Bone marrow smear · 40× oil immersion:
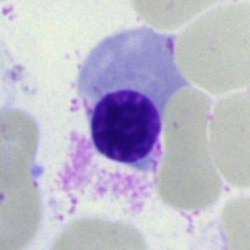 Specimen: bone marrow aspirate smear.
Morphological class: normoblast.
Lineage: erythroid.